400 by 400 pixels · peripheral blood film · cropped around one cell.
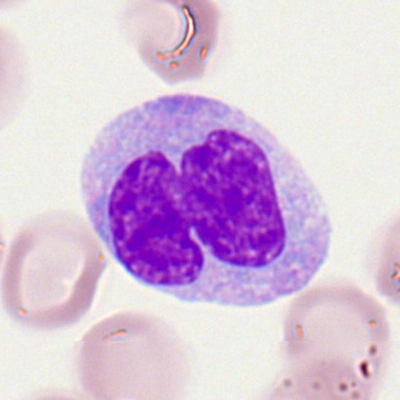
Cell type: monocyte.